Bone marrow smear
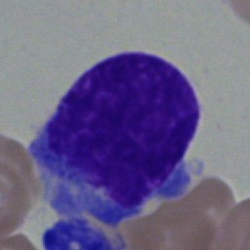Impression — blast cell.